Bone marrow smear. 40× objective, oil immersion. Pappenheim-stained: 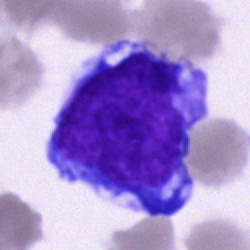Blast cell.